May-Grünwald-Giemsa stain · cropped around one cell · bone marrow smear: 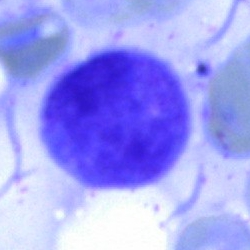
The classification is unidentifiable cell.